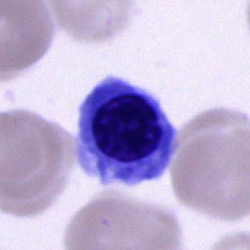 Cell = nucleated red blood cell.